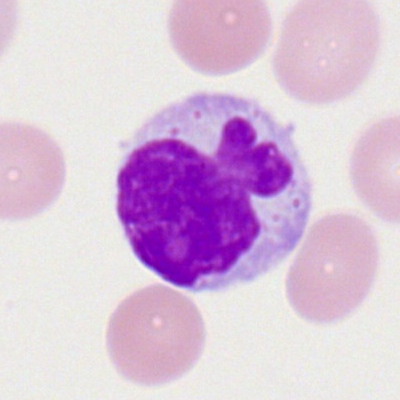Q: What is shown here?
A: This is a typical lymphocyte.